Bone marrow aspirate smear.
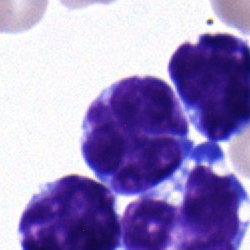
Cell type: lymphocyte.